May-Grünwald-Giemsa/Pappenheim stain. Bone marrow aspirate smear
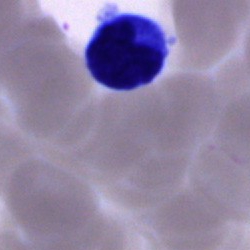
A lymphocyte.